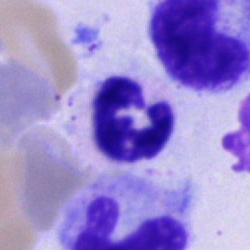

The cell shown is a segmented neutrophil.